Bone marrow smear. Brightfield, 40× oil-immersion objective — 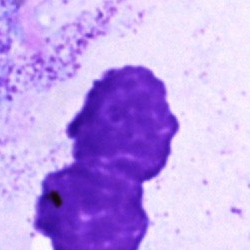 The cell shown is an artifact.